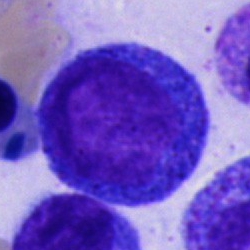A pronormoblast on a bone marrow smear.